Bone marrow smear
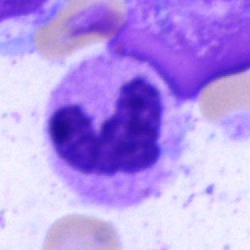Morphological class — segmented neutrophil.